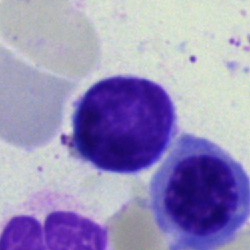
A lymphocyte on a bone marrow smear.